Peripheral blood smear. M8 digital microscope (Precipoint), 100× oil immersion
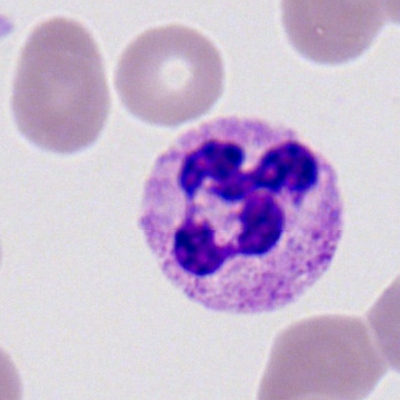Q: What cell is this?
A: It is a neutrophil (segmented).